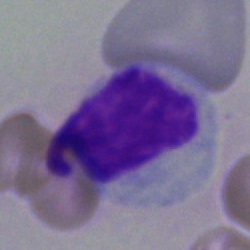 Morphology → lymphocyte.